Image size 250×250 · bone marrow smear.
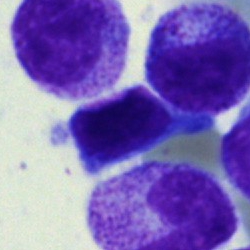 Cell at the center identified as a lymphocyte.